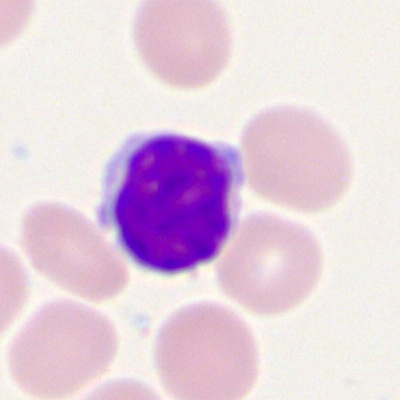Q: Which cell type is shown here?
A: A typical lymphocyte.